Bone marrow aspirate smear
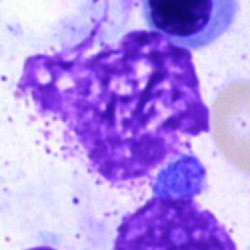

{"cell_type": "artifact"}